Field centered on one cell · bone marrow aspirate smear — 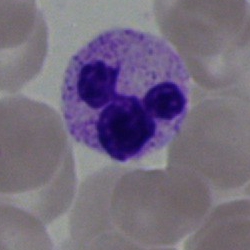 Q: Which cell type is shown here?
A: This is a polymorphonuclear neutrophil.